Peripheral blood smear — 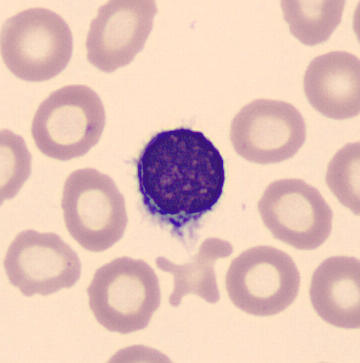Cell type = lymphocyte.